Bone marrow smear · brightfield, 40× oil-immersion objective:
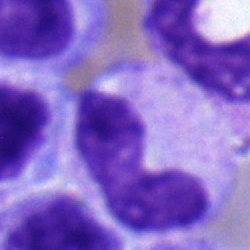

Showing a neutrophil (band).